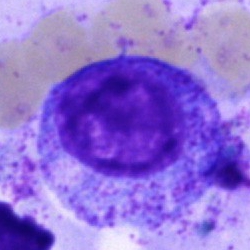
Cell at the center identified as a promyelocyte.